Bone marrow aspirate smear.
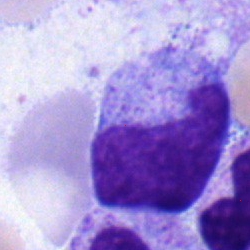

The morphological class is monocyte.